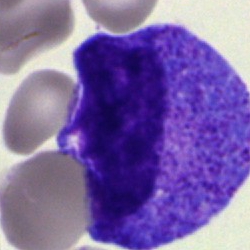
This is a promyelocyte.